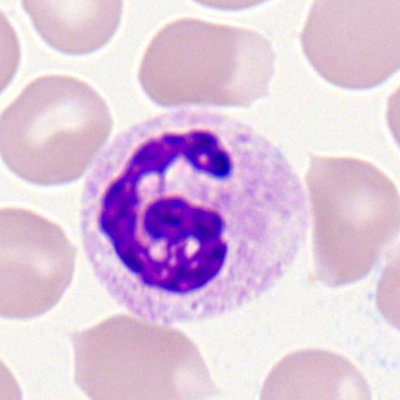{"cell_type": "polymorphonuclear neutrophil"}